Bone marrow smear
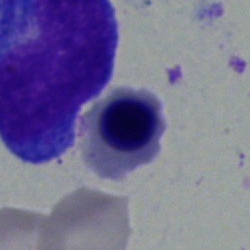 Cell type = erythroblast.